Bone marrow aspirate smear
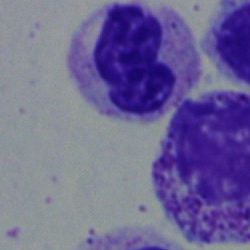

Morphology — segmented neutrophil.